250×250 px. Bone marrow aspirate smear:
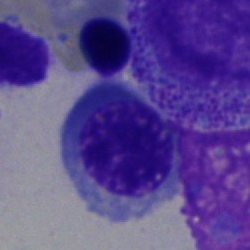Morphological class — nucleated red blood cell.